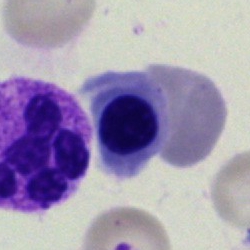 Normoblast.